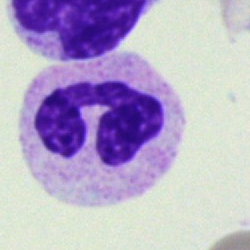
Specimen: bone marrow aspirate smear.
Classification: neutrophil (segmented).
Lineage: myeloid.